Bone marrow smear
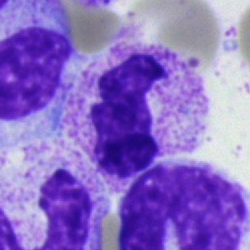The morphological class is segmented neutrophil.